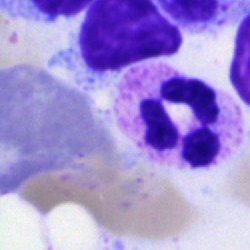Bone marrow aspirate smear, cell at the center — segmented neutrophil.